Peripheral blood film. 400 by 400 pixels. M8 digital microscope (Precipoint), 100× oil immersion: 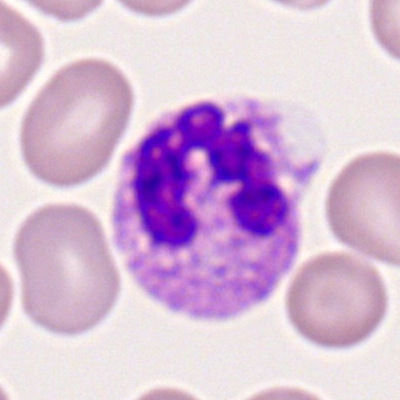

Q: Identify the cell.
A: A segmented neutrophil.